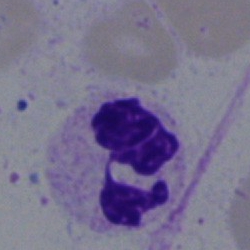 This is a segmented neutrophil.